Peripheral blood smear
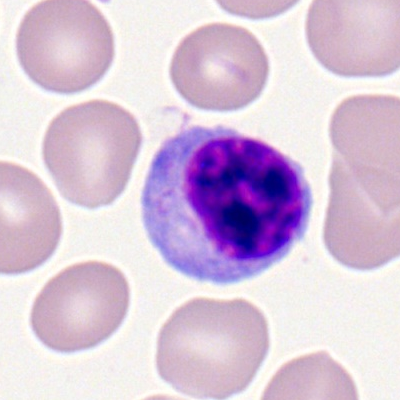

Cell type: lymphocyte.